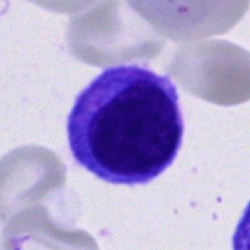
Q: What type of cell is this?
A: Lymphocyte.